40× objective, oil immersion; bone marrow aspirate smear
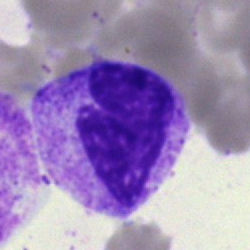

The cell shown is a band-form neutrophil.